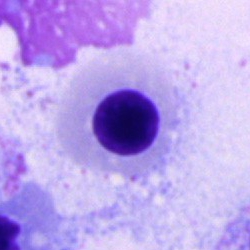 Q: Identify the cell.
A: Erythroblast.